Brightfield, 40× oil-immersion objective. Bone marrow aspirate smear — 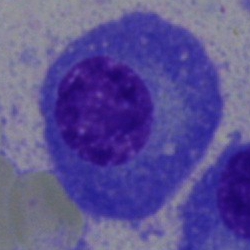 Specimen: bone marrow aspirate smear.
Cell type: plasma cell.
Lineage: lymphoid.